40× oil immersion; bone marrow smear
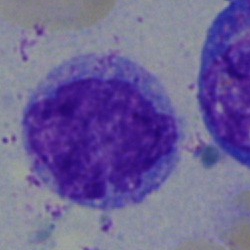

Specimen: bone marrow smear.
Cell type: monocyte.